Bone marrow smear.
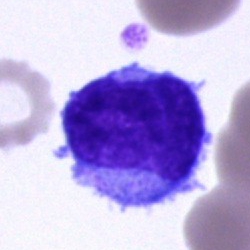
Blast cell.